Brightfield, 40× oil-immersion objective. Bone marrow smear. May-Grünwald-Giemsa/Pappenheim stain
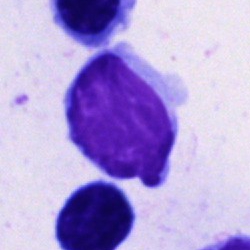 Specimen: bone marrow aspirate smear.
Cell type: lymphocyte.
Lineage: lymphoid.